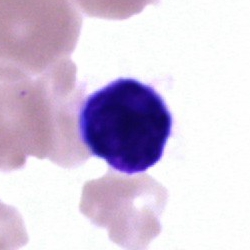 Cell = lymphocyte.